Bone marrow aspirate smear; 250×250.
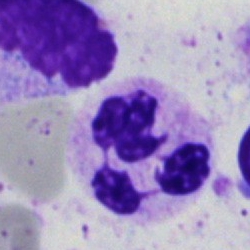 This is a neutrophil (segmented).